Brightfield microscopy, 40× oil immersion. Bone marrow smear. May-Grünwald-Giemsa stain:
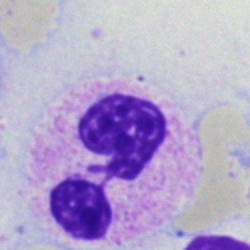 Q: Which cell type is shown here?
A: A neutrophil (segmented).